250 by 250 pixels. Cell of interest centered in the field. Bone marrow smear: 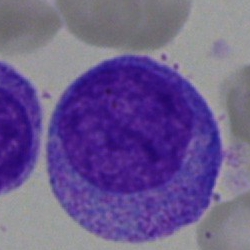

Q: What is shown here?
A: Progranulocyte.